250×250 px; Pappenheim-stained; bone marrow aspirate smear:
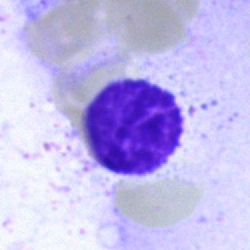 Cell = artefact.